250×250 px. Bone marrow aspirate smear
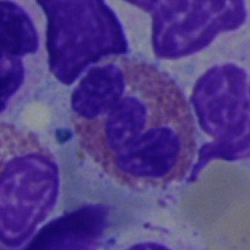Cell at the center identified as an eosinophil.